Peripheral blood smear — 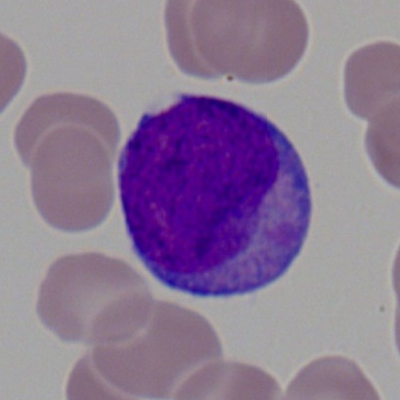 Cell: myeloblast.